Bone marrow smear:
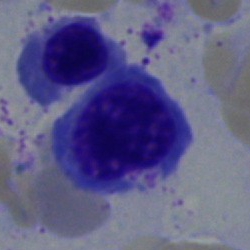

Specimen: bone marrow smear.
Classification: erythroblast.
Lineage: erythroid.